40× oil immersion · bone marrow aspirate smear · May-Grünwald-Giemsa/Pappenheim stain.
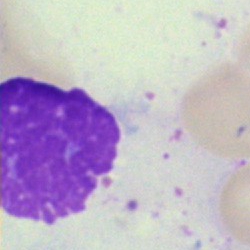Cell at the center identified as an artifact.